Bone marrow smear
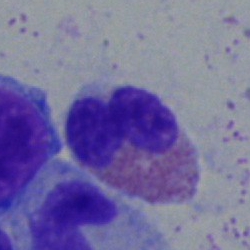

The cell type is eosinophil.